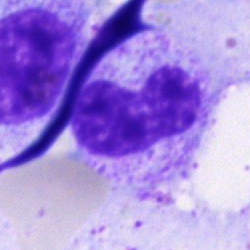
Specimen: bone marrow aspirate smear.
Cell: metamyelocyte.
Lineage: myeloid.